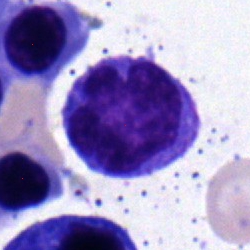This is a monocyte.